Bone marrow aspirate smear: 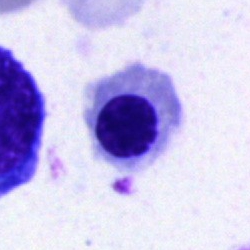Q: What is the morphological classification of this cell?
A: It is a normoblast.